Peripheral blood smear — 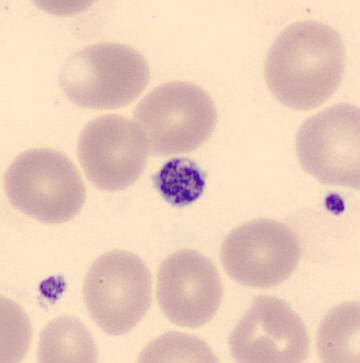 The cell type is thrombocyte.